Brightfield, 40× oil-immersion objective. 250×250. Bone marrow aspirate smear
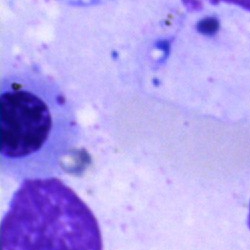

Q: What is shown here?
A: It is an unidentifiable cell.